Peripheral blood smear. 100× oil immersion. 400 by 400 pixels — 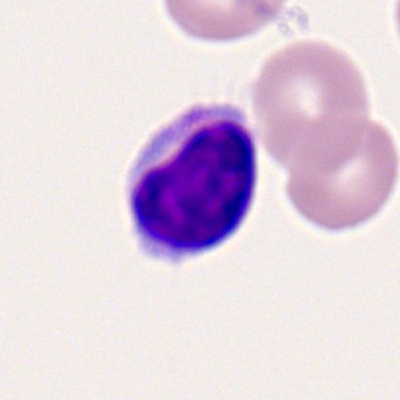 This is a typical lymphocyte.